Peripheral blood film.
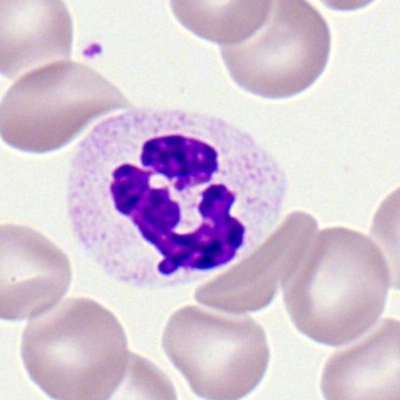 Morphological class — segmented neutrophil.